Peripheral blood smear — 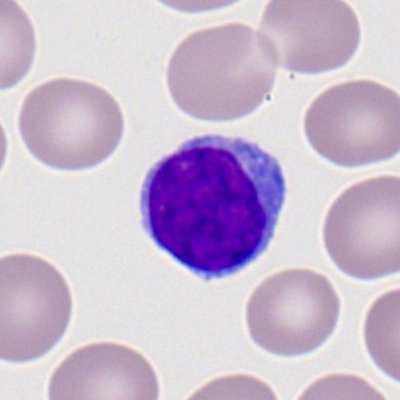

Morphological class: typical lymphocyte.